Field centered on one cell · bone marrow smear
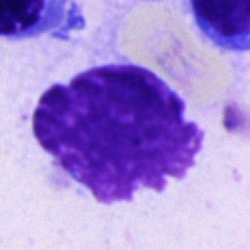Showing an artifact.